Bone marrow aspirate smear. Field centered on one cell
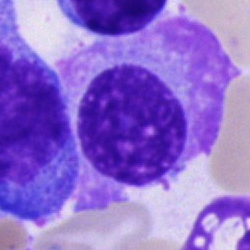
Impression → plasma cell.